Bone marrow aspirate smear
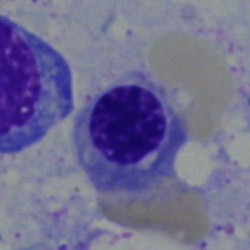A nucleated red cell.